Peripheral blood smear · image size 400×400 · field centered on one cell.
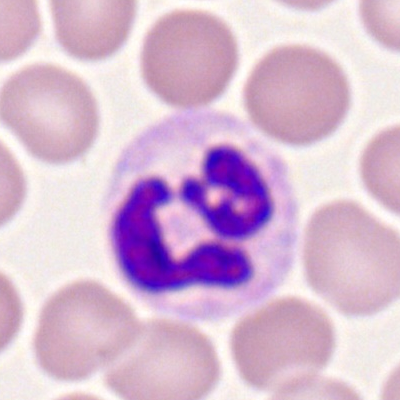The cell shown is a segmented neutrophil.